Cell of interest centered in the field. Bone marrow aspirate smear.
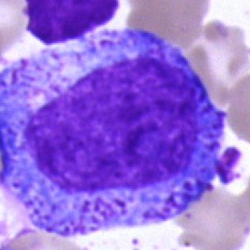Q: Identify the cell.
A: A progranulocyte.